Bone marrow aspirate smear.
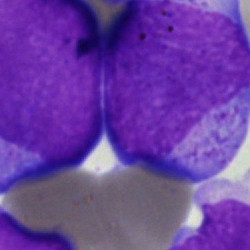
Blast.